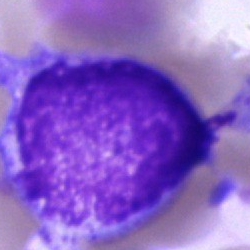

Q: What cell is this?
A: A blast cell.